250×250; bone marrow aspirate smear: 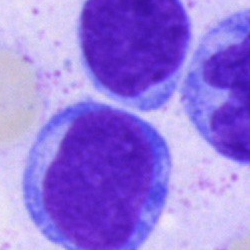 Morphology — blast.